Bone marrow smear
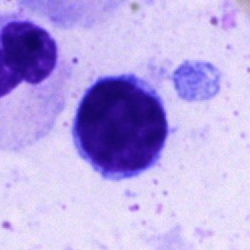
Morphology → lymphocyte.